Bone marrow smear: 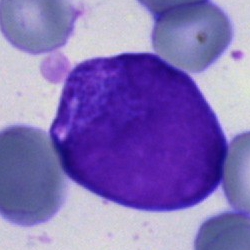

Q: What is the morphological classification of this cell?
A: Blast cell.